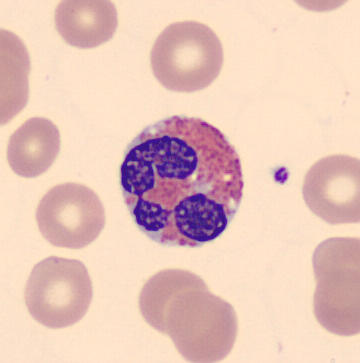Peripheral blood smear showing an eosinophilic granulocyte.